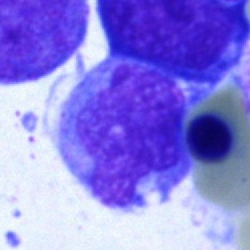
Specimen: bone marrow aspirate smear.
Cell type: blast.